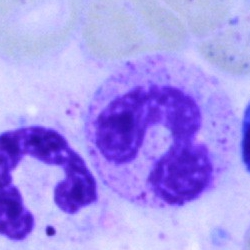Showing a segmented neutrophil.